Bone marrow aspirate smear; brightfield microscopy, 40× oil immersion; 250 by 250 pixels: 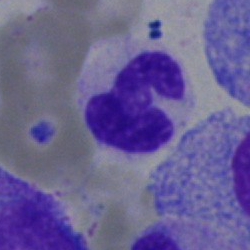The cell is neutrophil (segmented).